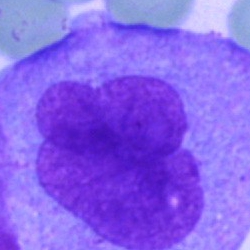Single-cell crop from a bone marrow smear: blast cell.